Bone marrow smear. May-Grünwald-Giemsa/Pappenheim stain — 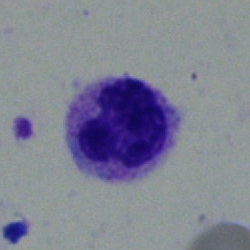

Cell type — polymorphonuclear neutrophil.